Bone marrow aspirate smear: 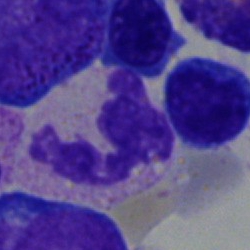Cell = lymphocyte.